Bone marrow smear:
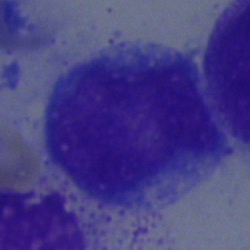

Specimen: bone marrow aspirate smear.
Cell type: monocyte.